Bone marrow aspirate smear · 40× objective, oil immersion · 250 by 250 pixels — 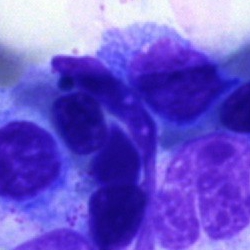
The cell is neutrophil (segmented).